Field centered on one cell · bone marrow smear
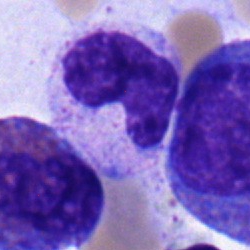Showing a stab cell.